Bone marrow aspirate smear
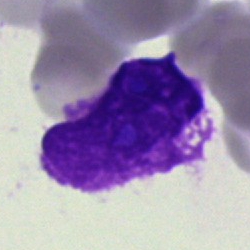

Q: What is shown here?
A: Artefact.